May-Grünwald-Giemsa stain. Bone marrow aspirate smear. Brightfield, 40× oil-immersion objective:
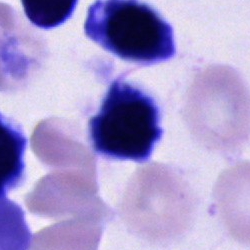 Q: What cell is this?
A: It is an unidentifiable cell.